Bone marrow smear; Pappenheim-stained — 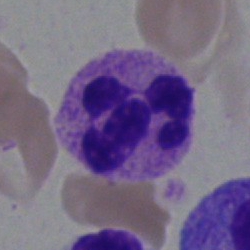Morphology → segmented neutrophil.